Cell of interest centered in the field · bone marrow smear · May-Grünwald-Giemsa/Pappenheim stain:
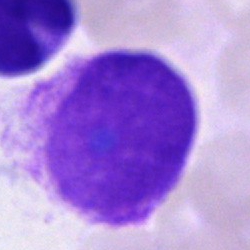Showing an artifact.